Bone marrow smear
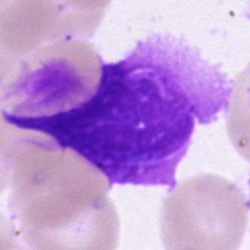Artefact.